Bone marrow smear: 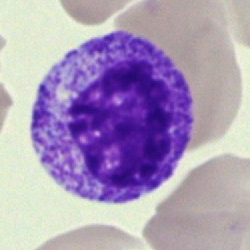Specimen: bone marrow smear.
Classification: myelocyte.
Lineage: myeloid.